Peripheral blood film — 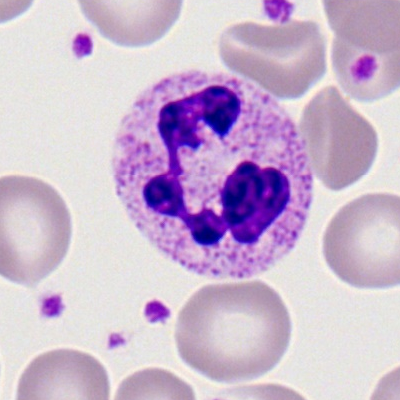Neutrophil (segmented).